Bone marrow smear · single-cell crop: 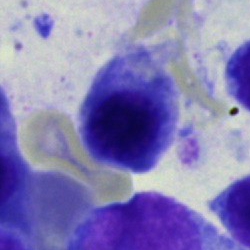 Morphological class: nucleated red blood cell.